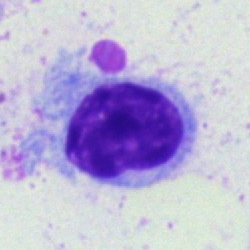

Q: What is shown here?
A: A plasmacyte.